Romanowsky-type stain · peripheral blood smear
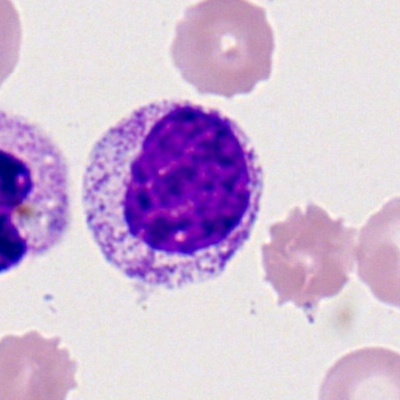
Specimen: peripheral blood film.
Classification: myelocyte.
Lineage: myeloid.